Romanowsky stain · peripheral blood film
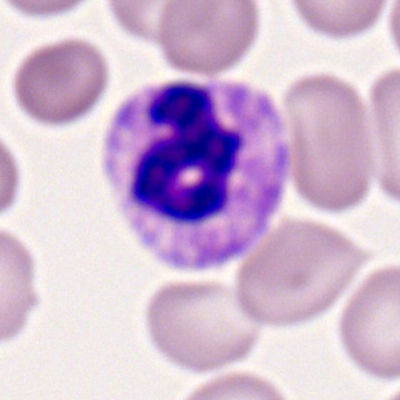Classification: neutrophil (segmented).